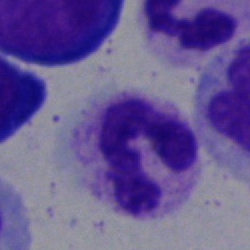Cell type: segmented neutrophil.